Peripheral blood film
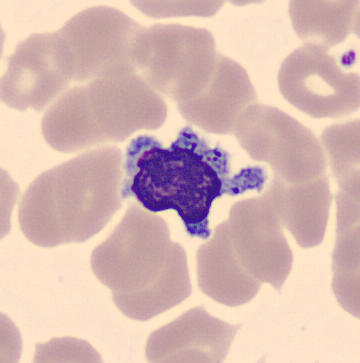

{"cell_type": "lymphocyte", "lineage": "lymphoid"}